Bone marrow aspirate smear:
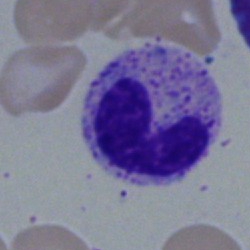 Impression → stab cell.